40× objective, oil immersion · bone marrow aspirate smear: 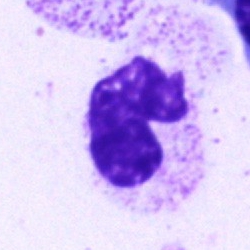
Impression → neutrophil (segmented).